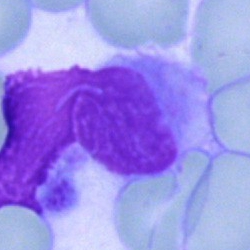 The cell shown is an artifact.